MGG-stained. Bone marrow aspirate smear. Image size 250×250:
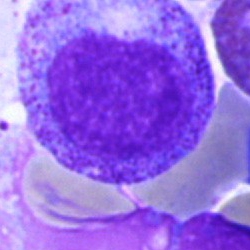Showing a myelocyte.